Pappenheim-stained; bone marrow smear:
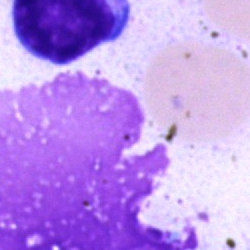
The classification is artefact.